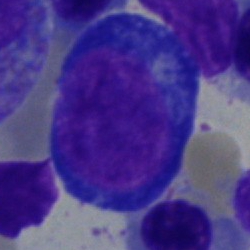
Morphology consistent with a nucleated red cell.